Bone marrow smear. 250×250. 40× oil immersion.
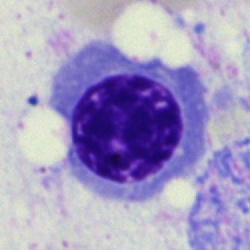Cell: nucleated red blood cell.